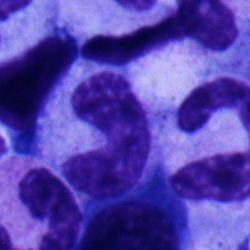 The cell shown is a neutrophil (band).